Peripheral blood film
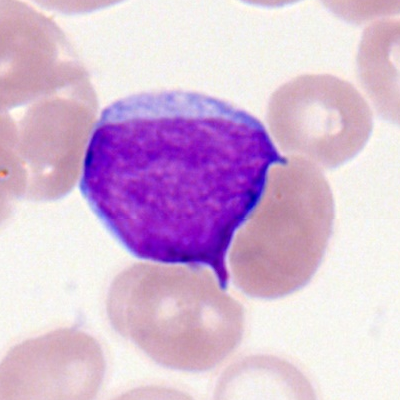 Morphological class — myeloblast.